Single-cell crop; 40× objective, oil immersion; bone marrow aspirate smear:
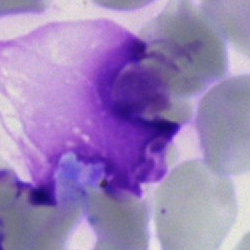Morphological class — artefact.